40× objective, oil immersion. Bone marrow smear.
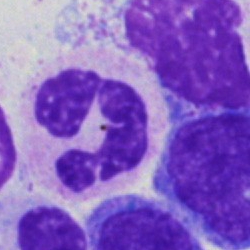Classification: segmented neutrophil.